Bone marrow smear — 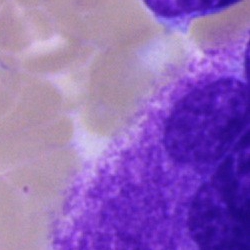 Cell type = artefact.